Bone marrow smear.
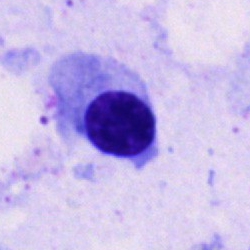
Cell type: normoblast.